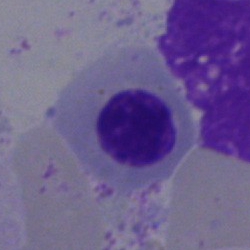 Q: Identify the cell.
A: This is an erythroblast.